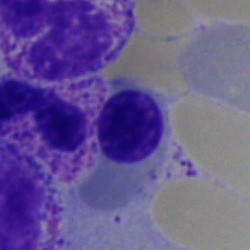 Specimen: bone marrow smear.
Cell type: erythroblast.
Lineage: erythroid.